Bone marrow aspirate smear · May-Grünwald-Giemsa/Pappenheim stain · 40× oil immersion.
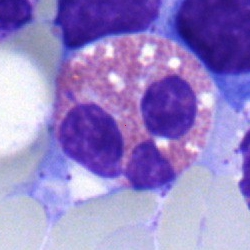

Impression — eosinophilic granulocyte.